Bone marrow aspirate smear — 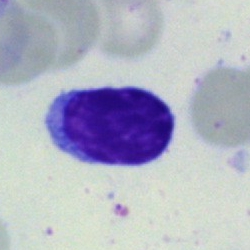
Morphology — lymphocyte.